Bone marrow aspirate smear
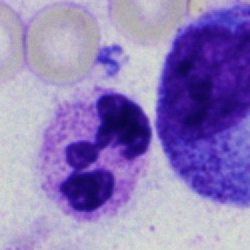
Q: What is the morphological classification of this cell?
A: This is a segmented neutrophil.